May-Grünwald-Giemsa stain; bone marrow aspirate smear; 250×250 px:
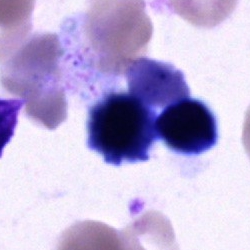
Morphology → unidentifiable cell.